Peripheral blood film:
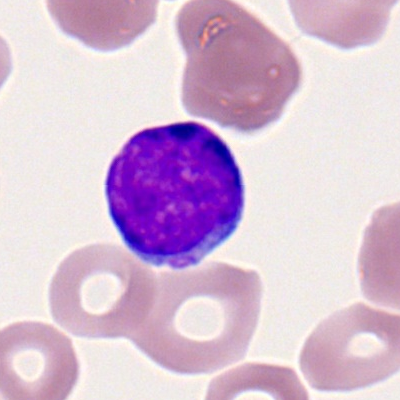
The morphological class is typical lymphocyte.